Image size 250×250 · single-cell crop · bone marrow smear:
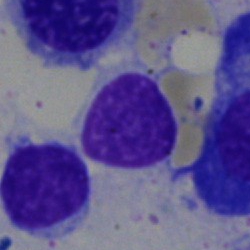

Classification: lymphocyte.